Bone marrow aspirate smear:
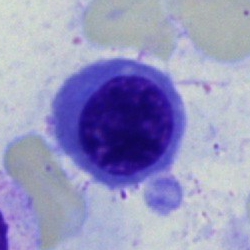
The cell shown is an erythroblast.